Bone marrow smear · 250×250 — 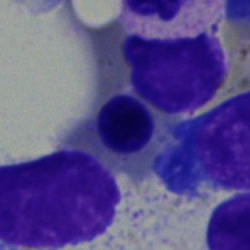
Nucleated red blood cell.